May-Grünwald-Giemsa stain. Bone marrow aspirate smear. Brightfield microscopy, 40× oil immersion:
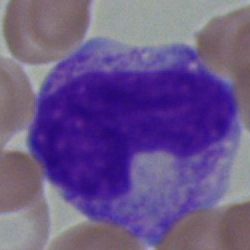
Cell — metamyelocyte.